Brightfield, 100× oil-immersion objective. Cropped around one cell. Peripheral blood film:
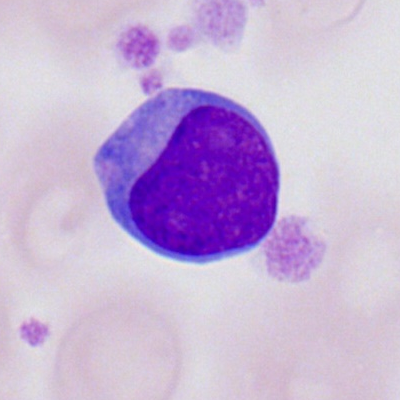 Morphological class = myeloblast.